Bone marrow smear · cell of interest centered in the field: 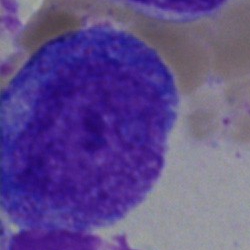
A progranulocyte.